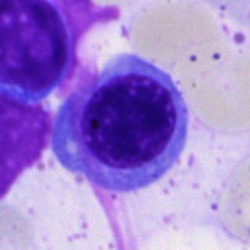 Cell = nucleated red cell.